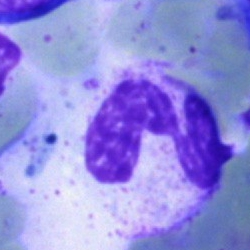 This is a segmented neutrophil.